Peripheral blood smear; 400×400 px.
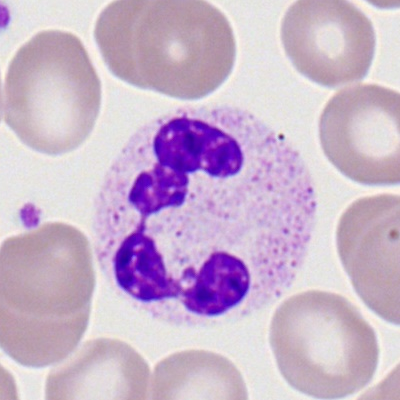

Impression → segmented neutrophil.